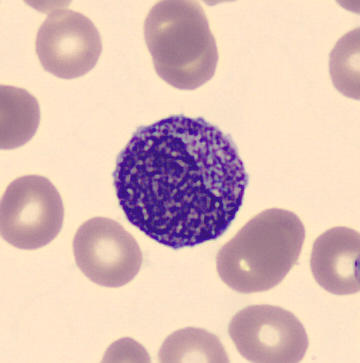Specimen: peripheral blood smear.
Cell: myelocyte.
Lineage: myeloid.